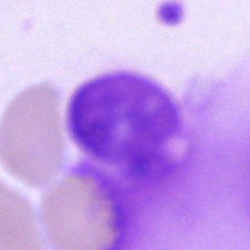Specimen: bone marrow aspirate smear.
Cell type: artifact.